Bone marrow smear. Single-cell crop. Brightfield microscopy, 40× oil immersion:
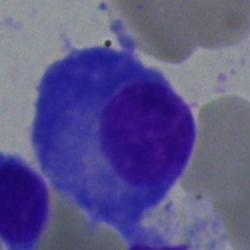 Plasmacyte.